Bone marrow smear. 250 by 250 pixels: 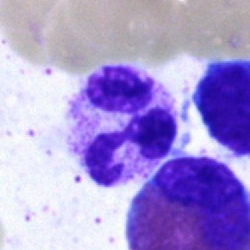
Q: What is shown here?
A: It is a neutrophil (segmented).